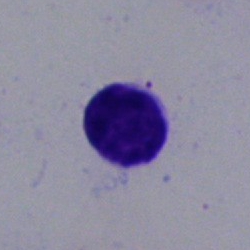 The cell shown is a lymphocyte.